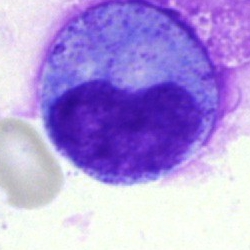 Classification — metamyelocyte.